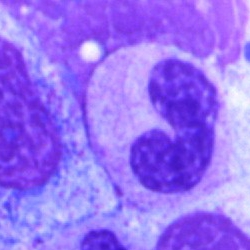
Specimen: bone marrow smear.
Cell type: neutrophil (segmented).